Bone marrow smear — 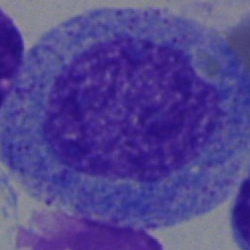
Showing a promyelocyte.